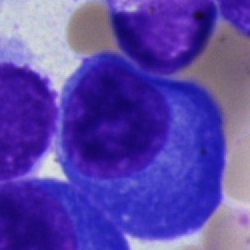The cell type is plasma cell.